May-Grünwald-Giemsa stain · bone marrow aspirate smear:
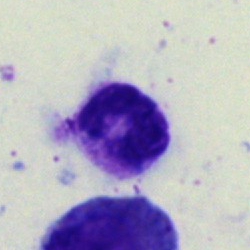

Impression → neutrophil (segmented).